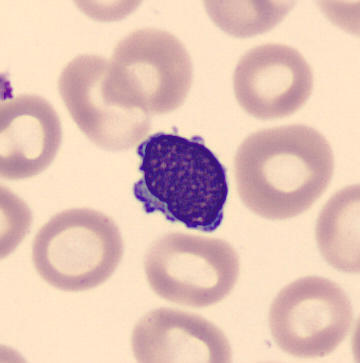Image: Peripheral blood smear. Field centered on one cell.
Classification = lymphocyte.